Cell of interest centered in the field · bone marrow smear:
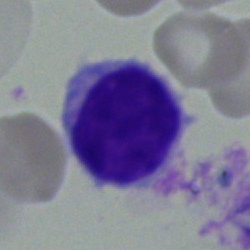

Classification — lymphocyte.